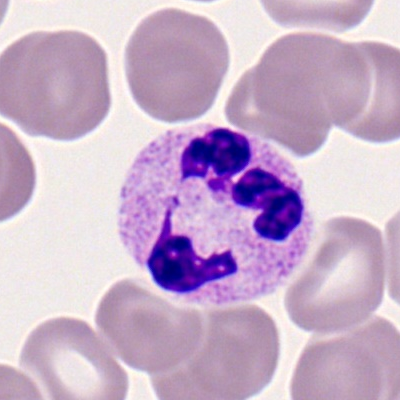Cell at the center identified as a neutrophil (segmented).